Bone marrow aspirate smear
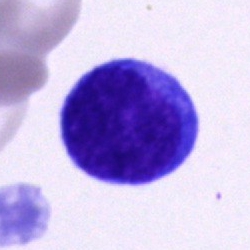

The cell is unidentifiable cell.